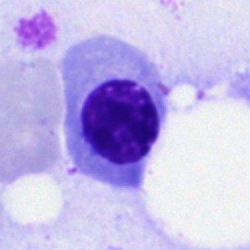
Q: Which cell type is shown here?
A: Nucleated red cell.